Bone marrow aspirate smear:
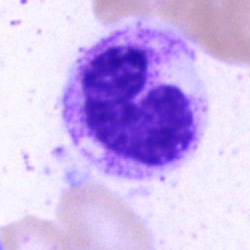

{"cell_type": "band-form neutrophil", "lineage": "myeloid"}